Peripheral blood smear — 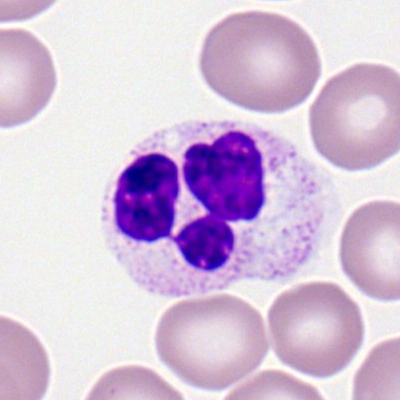Morphological class — segmented neutrophil.